Cropped around one cell. Bone marrow aspirate smear. 250×250 px
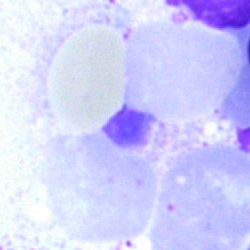
Q: What is shown here?
A: This is an artifact.